250×250 px · 40× oil immersion · bone marrow aspirate smear
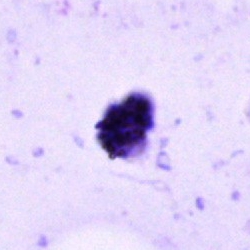Impression — artifact.